Bone marrow aspirate smear · cropped around one cell · brightfield microscopy, 40× oil immersion
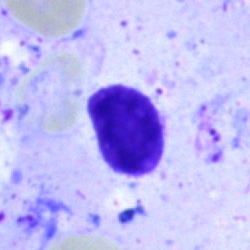 An artifact.